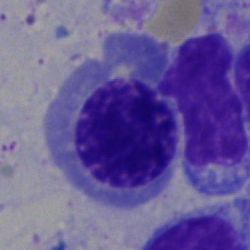Q: What cell is this?
A: A nucleated red cell.